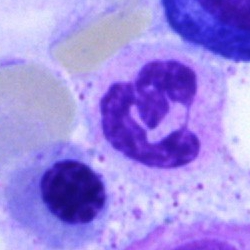

This is a polymorphonuclear neutrophil.